Bone marrow smear.
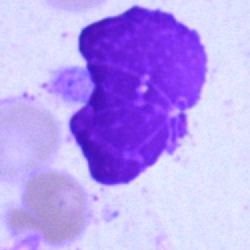
Morphological class: artefact.